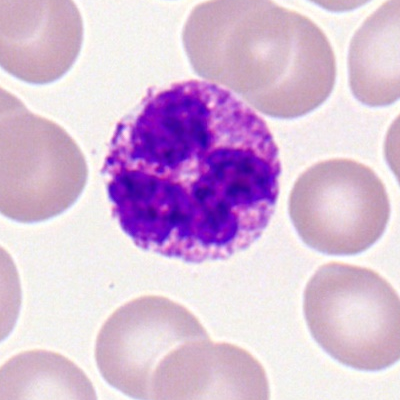
Cell type — basophil.